Bone marrow aspirate smear:
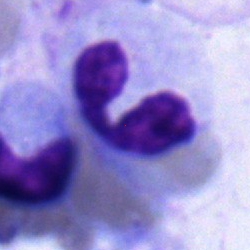

Cell type — neutrophil (segmented).